Bone marrow smear
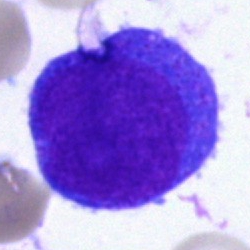 Morphology → blast.